MGG-stained. Bone marrow aspirate smear
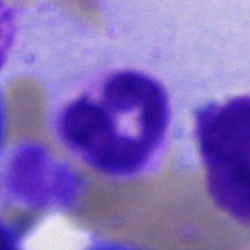 Cell: polymorphonuclear neutrophil.